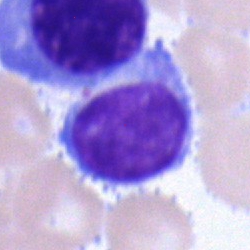

Classification: lymphocyte.